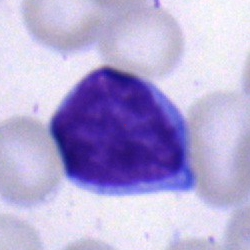
Classification: lymphocyte.